Bone marrow aspirate smear. Single-cell crop — 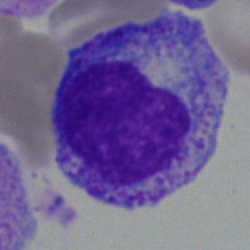
Morphology consistent with a progranulocyte.